Bone marrow aspirate smear.
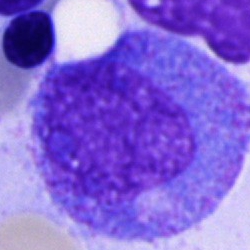 Morphological class — progranulocyte.